Bone marrow smear; 250 by 250 pixels
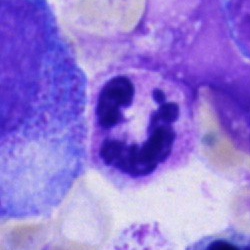
Impression → segmented neutrophil.